Image size 250×250 · bone marrow aspirate smear — 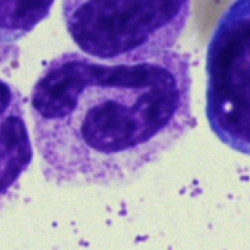Polymorphonuclear neutrophil.